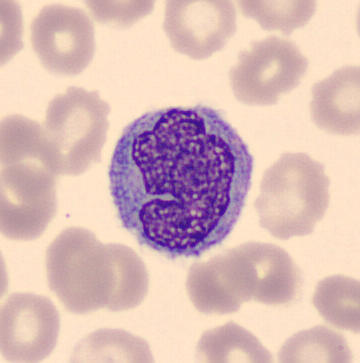 The cell type is monocyte.